Bone marrow aspirate smear.
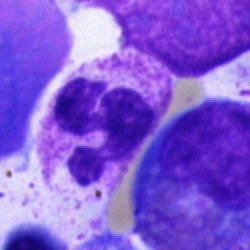 Q: Identify the cell.
A: Polymorphonuclear neutrophil.